Bone marrow aspirate smear:
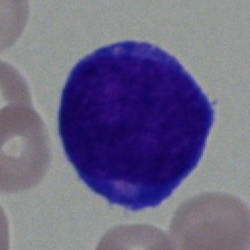

Impression → blast.